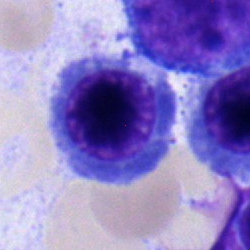Bone marrow smear showing a normoblast.